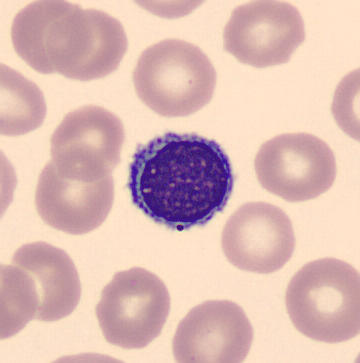 Cell at the center identified as a lymphocyte.

Image: May-Grünwald-Giemsa-stained. Peripheral blood film.